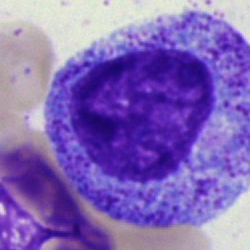
A progranulocyte on a bone marrow smear.